Bone marrow aspirate smear — 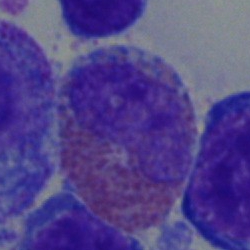

Morphology → eosinophil.